Bone marrow aspirate smear.
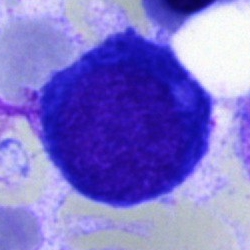
Cell at the center identified as a proerythroblast.